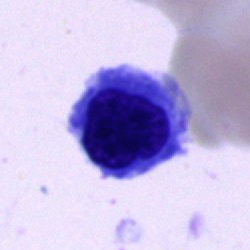

Q: What is the morphological classification of this cell?
A: It is a normoblast.